Single-cell crop; bone marrow aspirate smear:
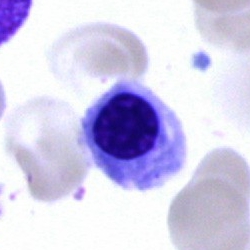
Classification — normoblast.